Bone marrow smear: 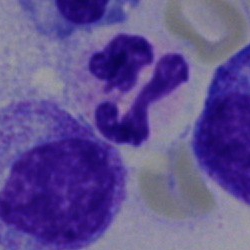

Neutrophil (segmented).